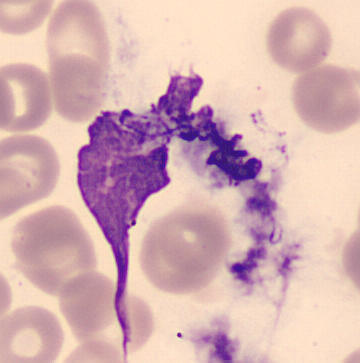 Specimen: peripheral blood film.
Classification: monocyte.
Lineage: myeloid.